Bone marrow aspirate smear:
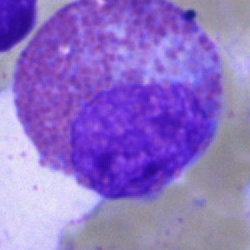

Q: What is the morphological classification of this cell?
A: Eosinophilic granulocyte.